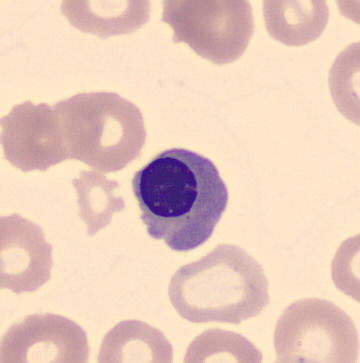 Image size 360×363.
Specimen: peripheral blood film.
Classification: normoblast.
Lineage: erythroid.